Brightfield microscopy, 40× oil immersion. Bone marrow aspirate smear.
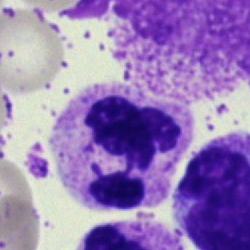
{"cell_type": "polymorphonuclear neutrophil", "lineage": "myeloid"}